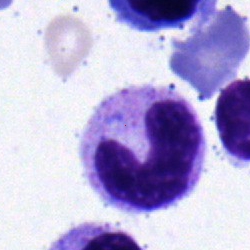
Band neutrophil.